Romanowsky-type stain · 400×400 px · peripheral blood smear.
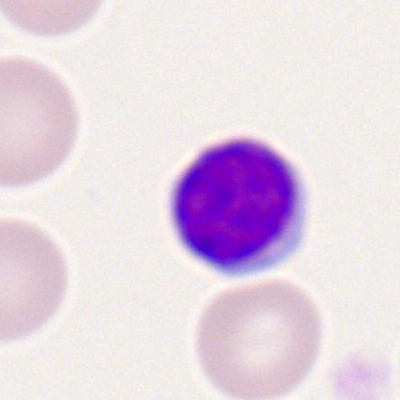The morphological class is lymphocyte.